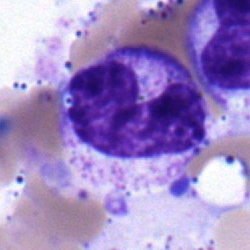
Classification: band-form neutrophil.